Bone marrow smear.
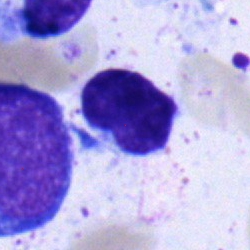
Classification — lymphocyte.